Peripheral blood film:
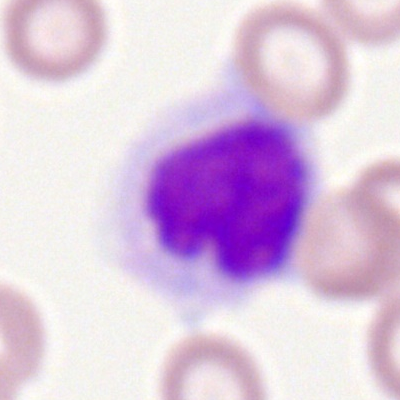
Q: What is the morphological classification of this cell?
A: Monocyte.